Bone marrow smear — 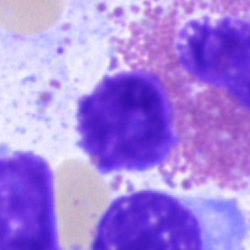

Q: What is shown here?
A: This is an eosinophil.